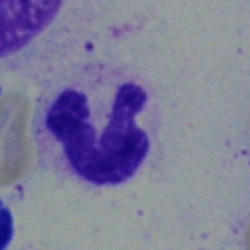

{"cell_type": "neutrophil (segmented)", "lineage": "myeloid"}